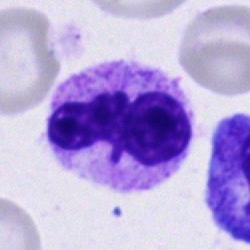{"cell_type": "segmented neutrophil"}